Bone marrow smear
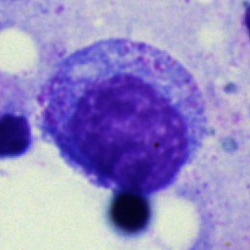
{"cell_type": "promyelocyte", "lineage": "myeloid"}